Bone marrow smear · 40× objective, oil immersion — 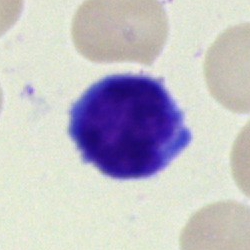

Q: What cell is this?
A: It is a lymphocyte.